Bone marrow aspirate smear: 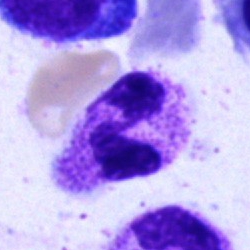

Impression — polymorphonuclear neutrophil.